Bone marrow smear · brightfield microscopy, 40× oil immersion:
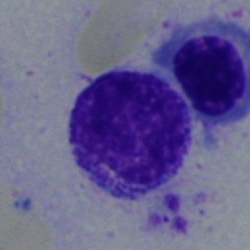
This is a myelocyte.